40× objective, oil immersion · bone marrow aspirate smear.
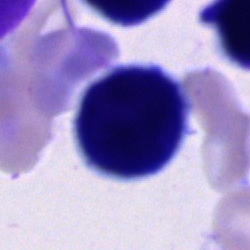 Specimen: bone marrow aspirate smear.
Classification: unidentifiable cell.